Peripheral blood smear.
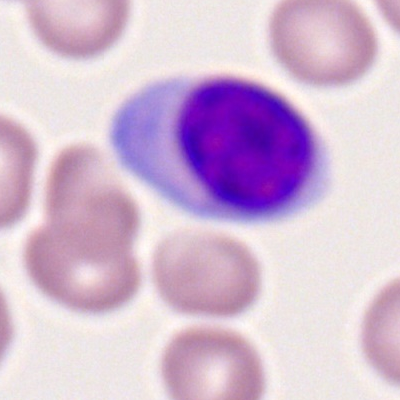 Q: Identify the cell.
A: This is a lymphocyte.